Bone marrow aspirate smear — 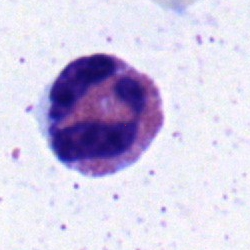 This is an eosinophilic granulocyte.